Peripheral blood smear: 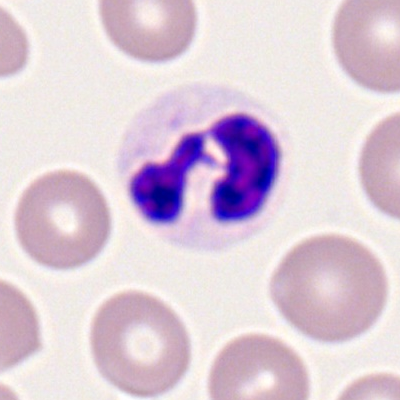 Q: What is shown here?
A: A segmented neutrophil.